Peripheral blood film
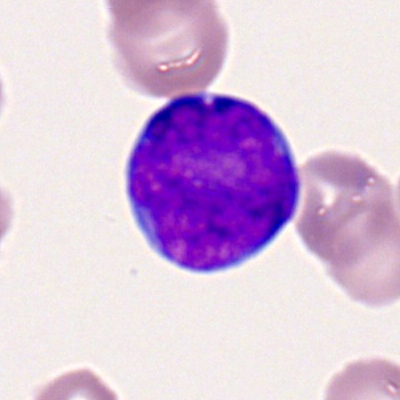 Showing a myeloblast.